40× objective, oil immersion · bone marrow aspirate smear:
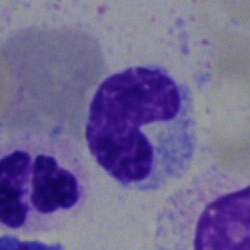
A band-form neutrophil.